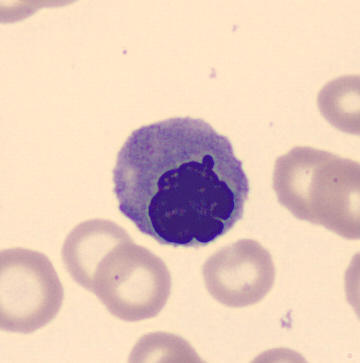Morphology consistent with a nucleated red blood cell.